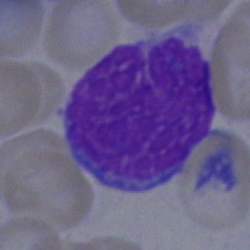Morphological class: artefact.